Bone marrow smear. 250×250: 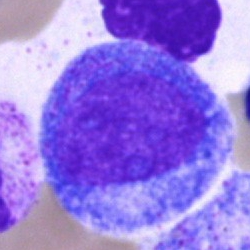

Specimen: bone marrow aspirate smear.
Cell: promyelocyte.
Lineage: myeloid.